Bone marrow aspirate smear: 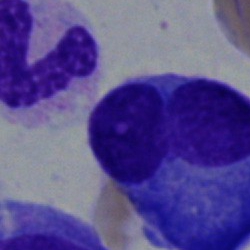

Showing a plasma cell.